Bone marrow aspirate smear; 250×250; cropped around one cell.
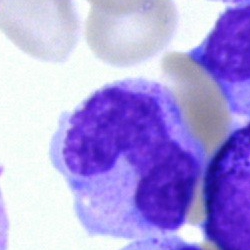 Cell type: band-form neutrophil.